Bone marrow aspirate smear.
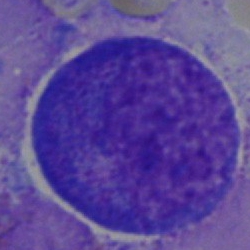
Specimen: bone marrow aspirate smear.
Cell type: progranulocyte.
Lineage: myeloid.